Bone marrow aspirate smear; 250×250 — 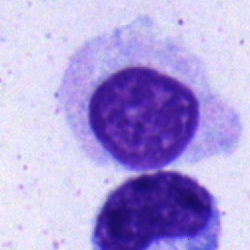
This is a myelocyte.